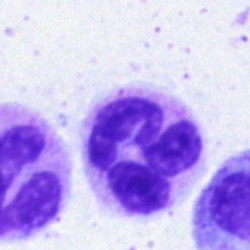

Morphological class = polymorphonuclear neutrophil.